Bone marrow smear. Cell of interest centered in the field
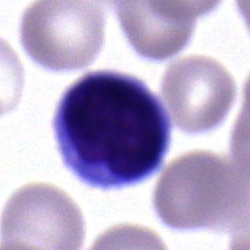Cell at the center identified as a lymphocyte.